Bone marrow aspirate smear — 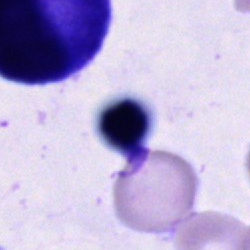Cell type: unidentifiable cell.